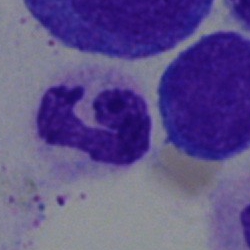 Bone marrow aspirate smear, cell at the center — segmented neutrophil.